Peripheral blood smear
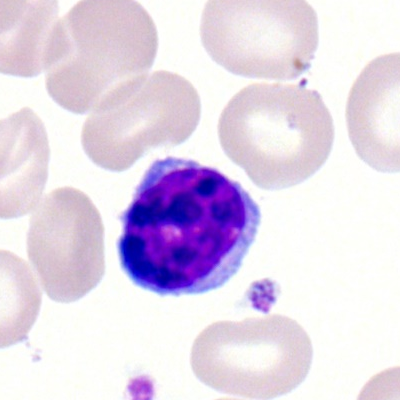 Morphology → typical lymphocyte.